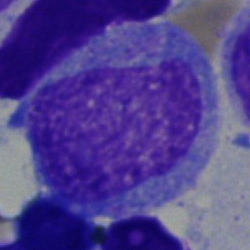

Classification — promyelocyte.